Bone marrow smear — 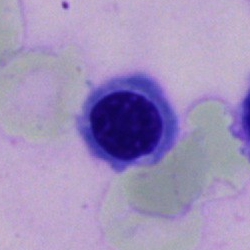A nucleated red cell.